Bone marrow smear.
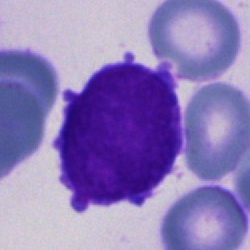

Cell type — blast.